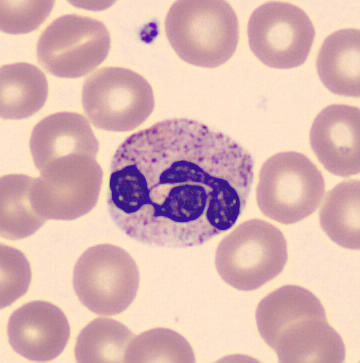 A segmented neutrophil.

Preparation: Peripheral blood film.